Bone marrow aspirate smear: 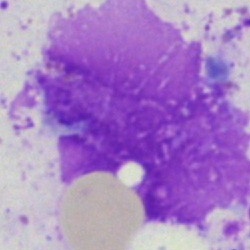
An artifact.